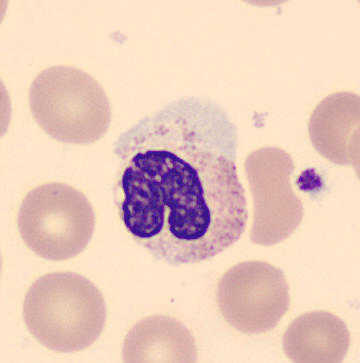
A segmented neutrophil on a peripheral blood smear.